40× objective, oil immersion. Bone marrow aspirate smear
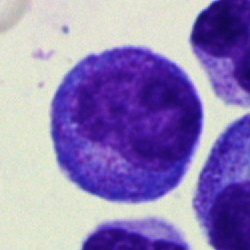 Morphological class — progranulocyte.